Bone marrow aspirate smear
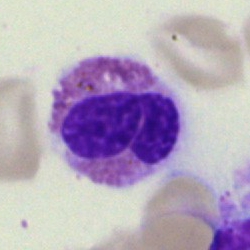Cell type: eosinophil.